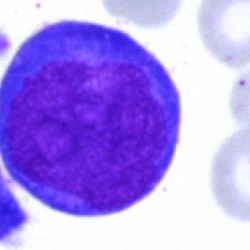Specimen: bone marrow smear.
Cell type: pronormoblast.
Lineage: erythroid.